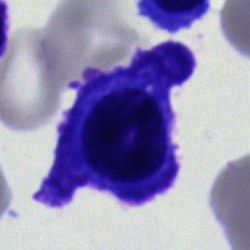 Q: What is the morphological classification of this cell?
A: This is a plasma cell.